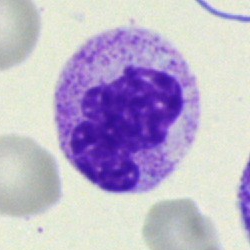 Cell = neutrophil (segmented).